250 by 250 pixels; 40× oil immersion; bone marrow aspirate smear.
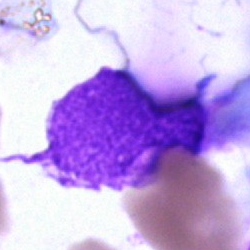
An artefact.